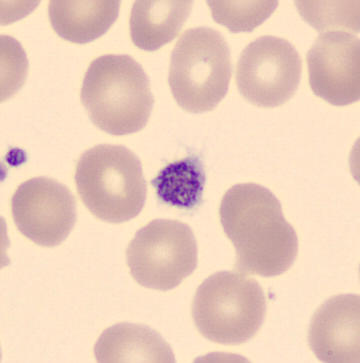A thrombocyte.